May-Grünwald-Giemsa stain · bone marrow aspirate smear · field centered on one cell:
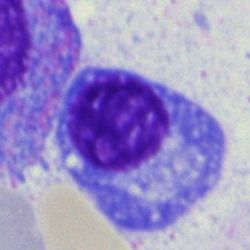

Classification = plasma cell.